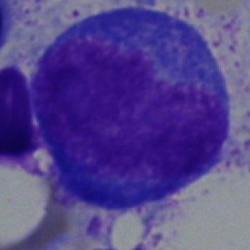

Cell at the center identified as a proerythroblast.